Bone marrow smear — 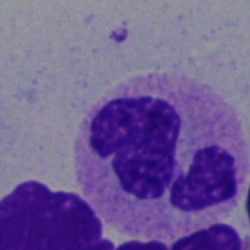

A segmented neutrophil.